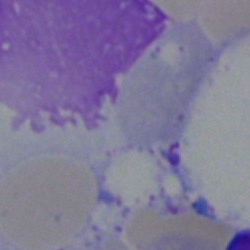 An artifact.